250×250 · bone marrow smear: 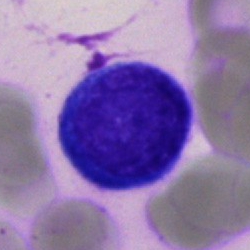
Blast.